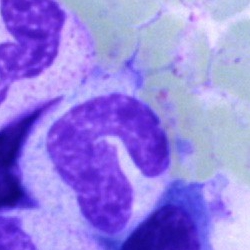Q: Which cell type is shown here?
A: Stab cell.